Bone marrow aspirate smear
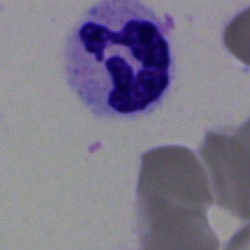 {"cell_type": "polymorphonuclear neutrophil", "lineage": "myeloid"}